Bone marrow smear: 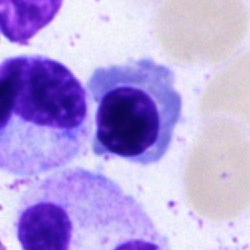
Cell — erythroblast.